Bone marrow smear.
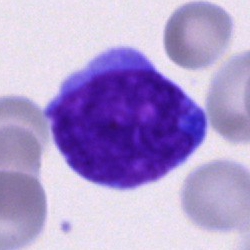
Q: Which cell type is shown here?
A: A blast.